Bone marrow aspirate smear.
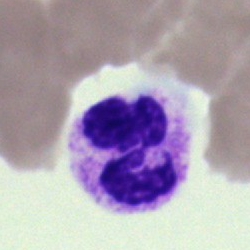

This is a segmented neutrophil.